Bone marrow aspirate smear — 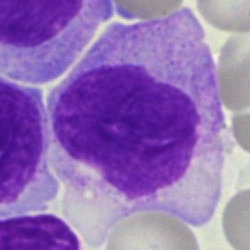 Q: Identify the cell.
A: This is a monocyte.